Peripheral blood smear — 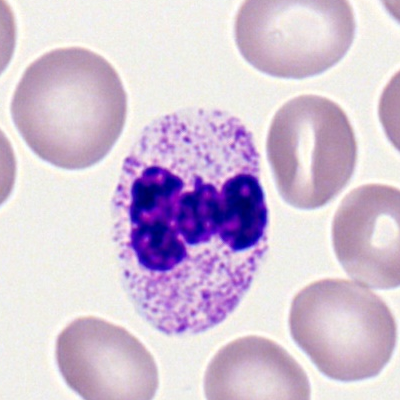
A polymorphonuclear neutrophil.